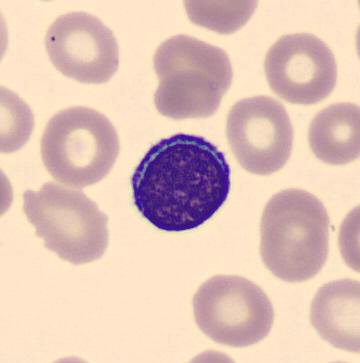
Q: Which cell type is shown here?
A: A lymphocyte. Preparation: Cropped around one cell; peripheral blood film.